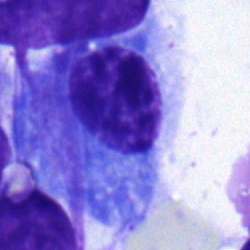 Impression — plasma cell.